Pappenheim-stained · bone marrow aspirate smear · cropped around one cell:
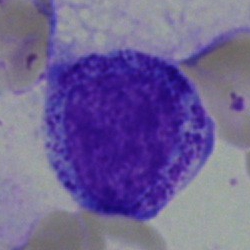
The classification is myelocyte.